Cropped around one cell; bone marrow smear — 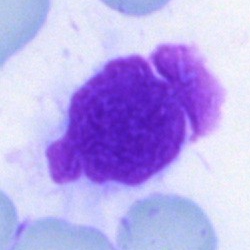

Q: What is shown here?
A: Artifact.